Bone marrow aspirate smear: 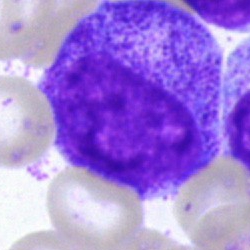 Q: Identify the cell.
A: It is a promyelocyte.